Bone marrow smear:
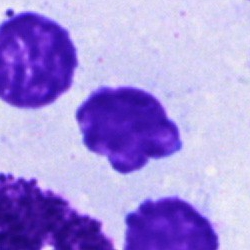
Classification: artefact.